Bone marrow smear — 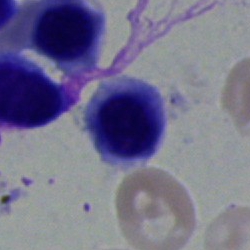
Specimen: bone marrow aspirate smear.
Cell type: normoblast.
Lineage: erythroid.